Bone marrow smear — 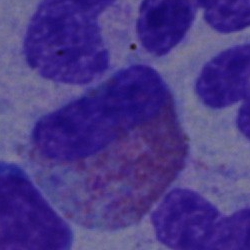 Cell at the center identified as an eosinophilic granulocyte.